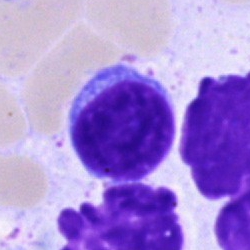Q: What cell is this?
A: This is a lymphocyte.